May-Grünwald-Giemsa stain · bone marrow smear
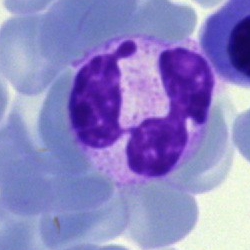

Cell at the center identified as a polymorphonuclear neutrophil.